Bone marrow aspirate smear:
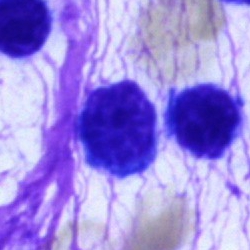

Q: What is shown here?
A: An artefact.